Bone marrow smear — 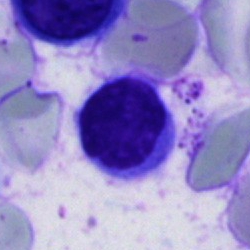 Specimen: bone marrow smear.
Cell type: lymphocyte.
Lineage: lymphoid.